Peripheral blood film:
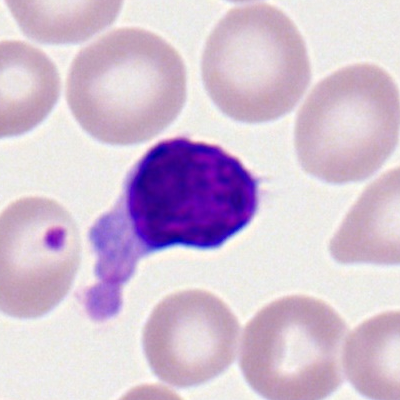
This is a lymphocyte.